Bone marrow smear · MGG-stained · brightfield, 40× oil-immersion objective: 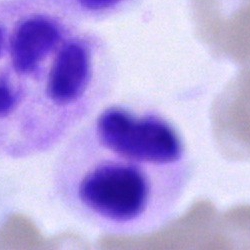 Q: What cell is this?
A: This is a polymorphonuclear neutrophil.